Bone marrow smear · 40× objective, oil immersion
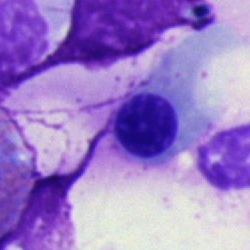 Q: What is shown here?
A: This is an erythroblast.